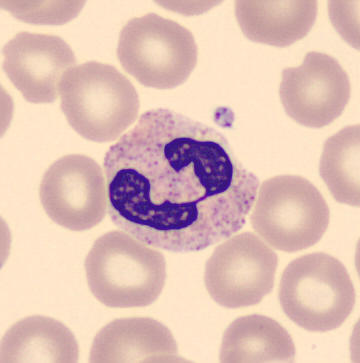
Acquisition: Peripheral blood smear. Cell type — neutrophil (segmented).